Bone marrow smear · brightfield microscopy, 40× oil immersion — 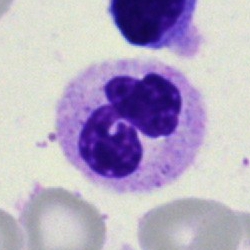
Classification = polymorphonuclear neutrophil.